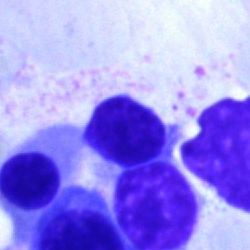

Morphology → lymphocyte.